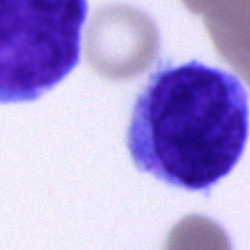 Cell: blast.